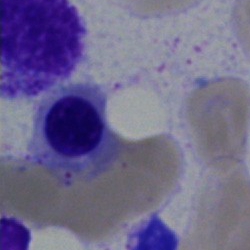
Q: What cell is this?
A: It is a nucleated red blood cell.